Pappenheim-stained · bone marrow aspirate smear · image size 250×250.
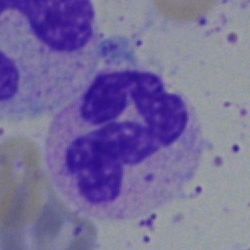
Q: What is the morphological classification of this cell?
A: It is a segmented neutrophil.